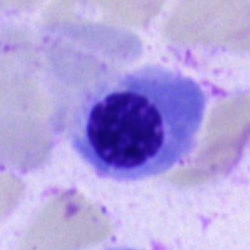Q: What is shown here?
A: It is an erythroblast.